Bone marrow aspirate smear: 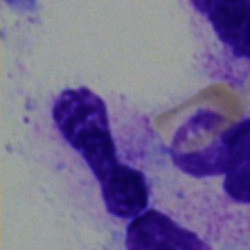

Specimen: bone marrow smear.
Classification: polymorphonuclear neutrophil.